Bone marrow aspirate smear. Brightfield microscopy, 40× oil immersion. 250×250 px: 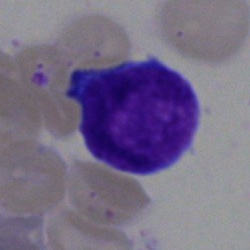{"cell_type": "lymphocyte"}